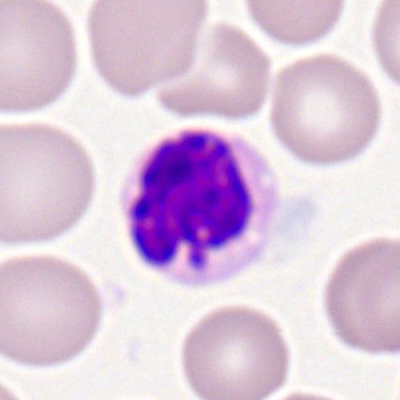

Polymorphonuclear neutrophil.